Bone marrow aspirate smear.
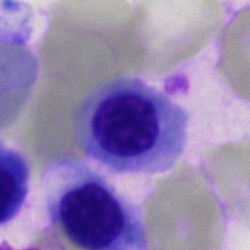Q: What is shown here?
A: Nucleated red blood cell.